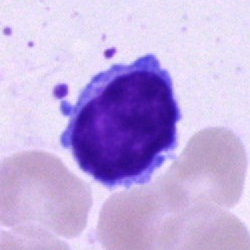
Cell: lymphocyte.